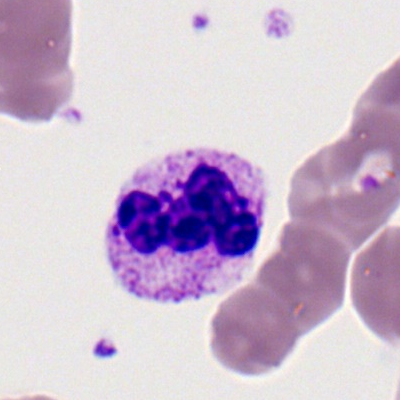 Classification — segmented neutrophil.